Bone marrow smear; Pappenheim-stained; 250 by 250 pixels: 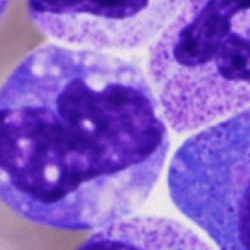
The classification is monocyte.